Bone marrow smear: 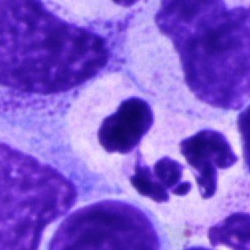

This is a neutrophil (segmented).